Bone marrow smear.
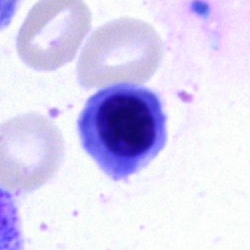 Morphology → nucleated red cell.